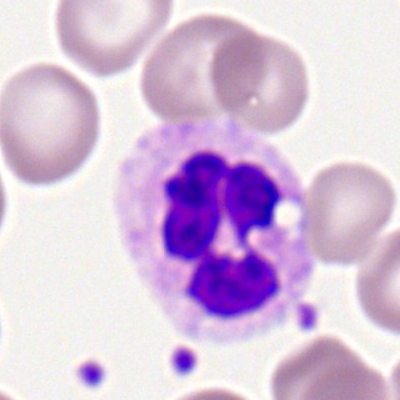

A polymorphonuclear neutrophil on a peripheral blood smear.